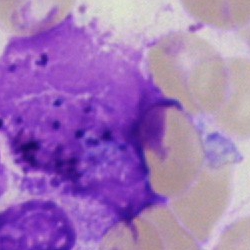 Q: What is shown here?
A: An artefact.